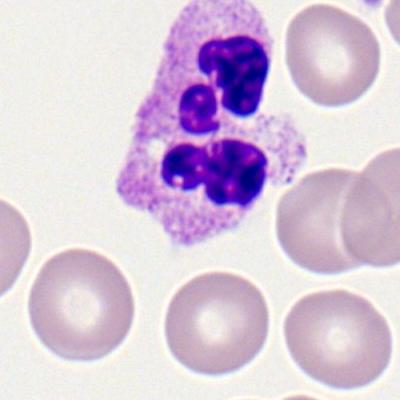 Cell type = polymorphonuclear neutrophil.